Bone marrow aspirate smear.
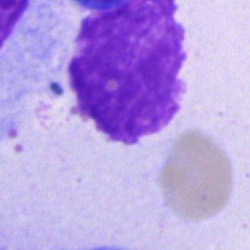Morphology → artefact.